Peripheral blood film:
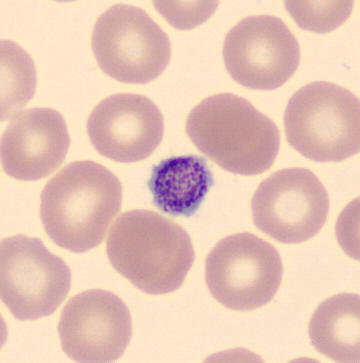Q: What is shown here?
A: This is a platelet.